Bone marrow smear:
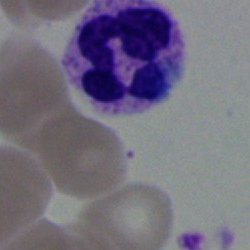

Q: What is shown here?
A: This is a neutrophil (segmented).